Brightfield microscopy, 40× oil immersion. Bone marrow smear. 250 by 250 pixels.
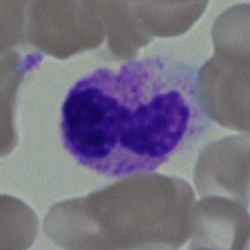
Neutrophil (band).